Bone marrow smear.
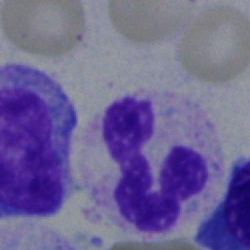

A segmented neutrophil.